Bone marrow smear; May-Grünwald-Giemsa/Pappenheim stain; brightfield, 40× oil-immersion objective — 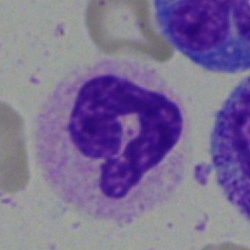

Cell at the center identified as a neutrophil (segmented).